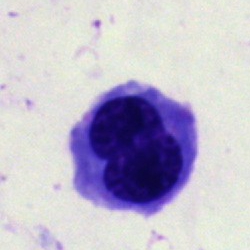

Specimen: bone marrow smear.
Cell: nucleated red blood cell.
Lineage: erythroid.